Pappenheim-stained · bone marrow aspirate smear:
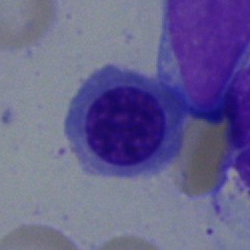

Specimen: bone marrow smear.
Morphological class: nucleated red blood cell.
Lineage: erythroid.